40× oil immersion. Bone marrow aspirate smear.
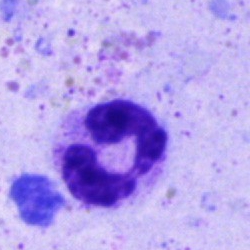 The cell is segmented neutrophil.